Single-cell crop · brightfield, 40× oil-immersion objective · bone marrow aspirate smear: 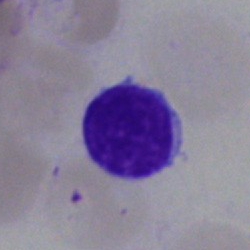

Morphology consistent with a lymphocyte.